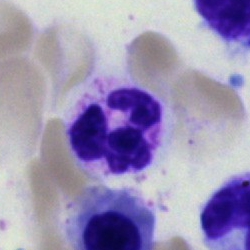Morphology → segmented neutrophil.